Cropped around one cell · 40× oil immersion · bone marrow aspirate smear — 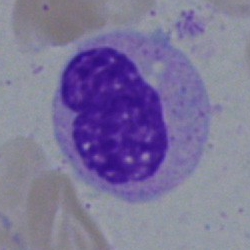 Q: What is the morphological classification of this cell?
A: It is a metamyelocyte.